Bone marrow smear: 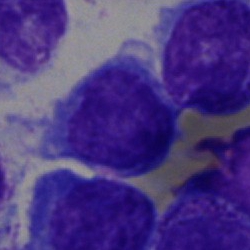
Cell: blast.